400 by 400 pixels · peripheral blood smear
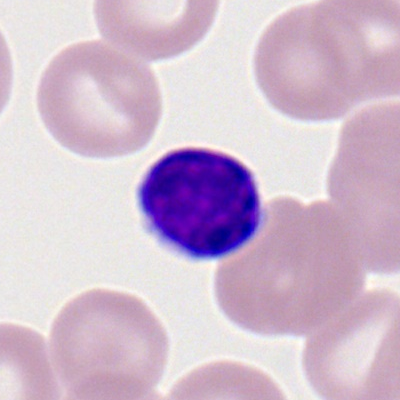
Impression — lymphocyte.